Peripheral blood smear. Romanowsky-stained.
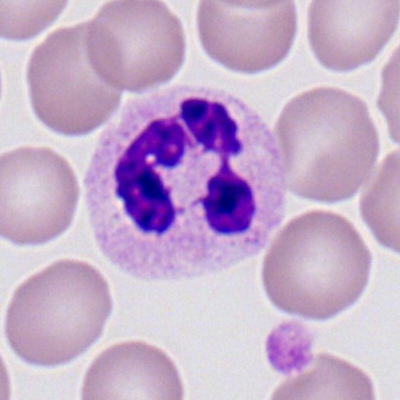

The classification is neutrophil (segmented).